250×250 px; bone marrow smear.
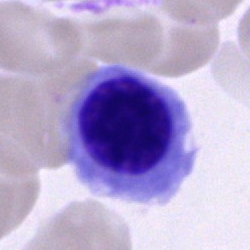Specimen: bone marrow aspirate smear.
Cell: erythroblast.